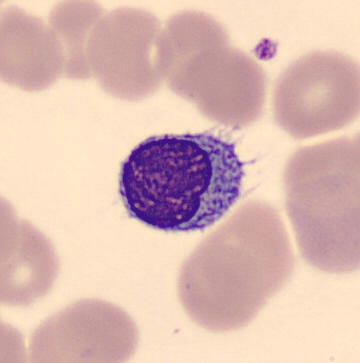

Preparation: Imaged on a CellaVision DM96 analyser. Peripheral blood smear.

This is a lymphocyte.